Bone marrow aspirate smear — 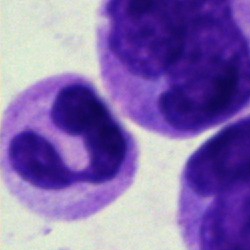 This is a polymorphonuclear neutrophil.